Bone marrow aspirate smear — 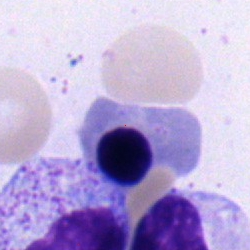

This is a nucleated red blood cell.